May-Grünwald-Giemsa/Pappenheim stain; 250 by 250 pixels; bone marrow smear
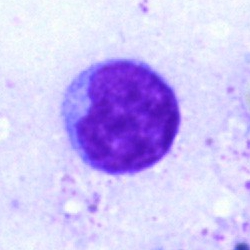 A lymphocyte.